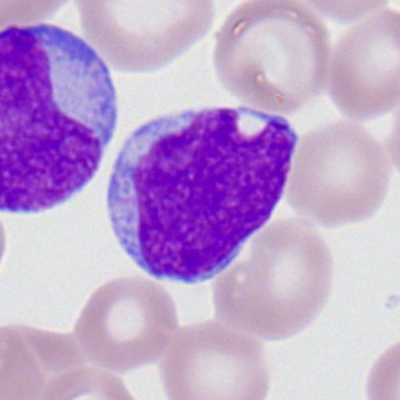The morphological class is myeloid blast.